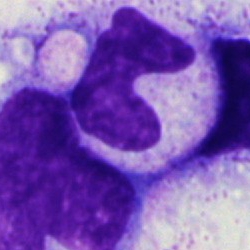

A band-form neutrophil on a bone marrow smear.